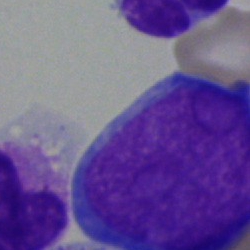
Q: What is shown here?
A: This is a blast cell.